Single-cell crop · May-Grünwald-Giemsa/Pappenheim stain · bone marrow aspirate smear.
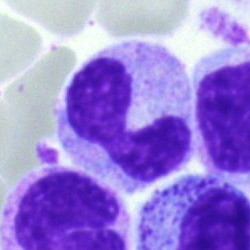

Showing a band neutrophil.